Bone marrow smear — 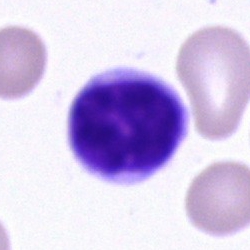

Cell at the center identified as a lymphocyte.